Cell of interest centered in the field; bone marrow aspirate smear
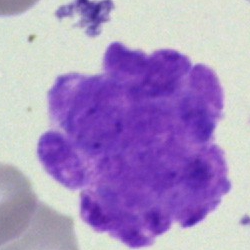Classification — artifact.